Bone marrow aspirate smear.
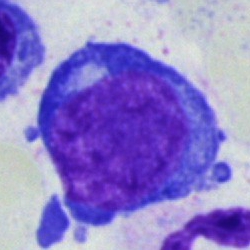 Morphology consistent with a proerythroblast.